Peripheral blood smear:
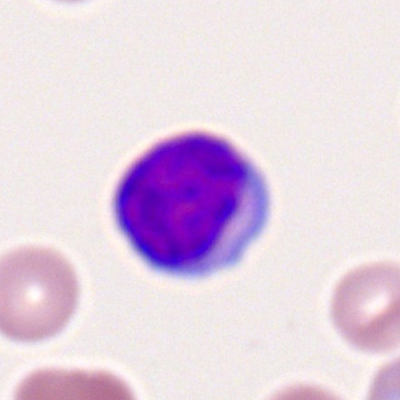

Cell — typical lymphocyte.